May-Grünwald-Giemsa stain; bone marrow smear; 250×250 — 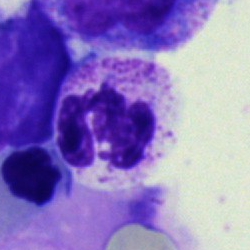
Q: What is shown here?
A: A segmented neutrophil.